Bone marrow aspirate smear; MGG-stained
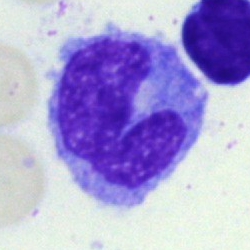
This is a monocyte.